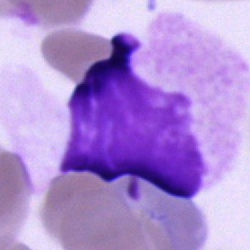 Specimen: bone marrow smear.
Morphological class: artifact.